Bone marrow aspirate smear: 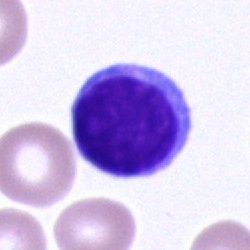Cell type — lymphocyte.